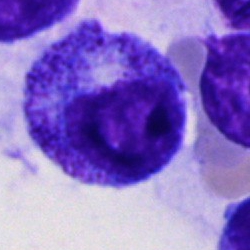 A progranulocyte.